Bone marrow smear. Cell of interest centered in the field.
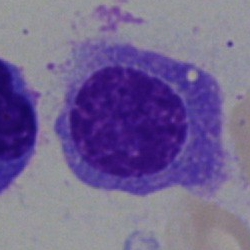
Morphology — plasmacyte.